Bone marrow aspirate smear: 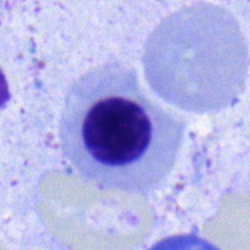 Classification — erythroblast.